Bone marrow smear · field centered on one cell: 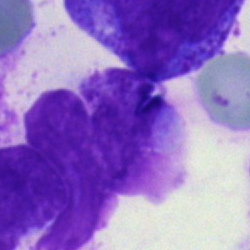Morphology consistent with an artifact.